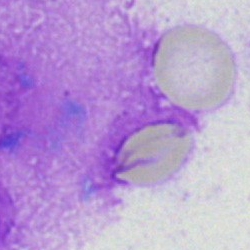

Specimen: bone marrow smear.
Cell: artifact.